Bone marrow smear:
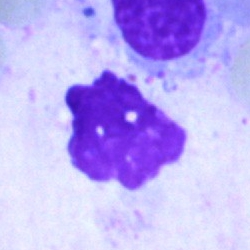
Morphology — artifact.